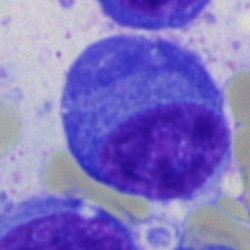
Morphology — plasma cell.